Bone marrow aspirate smear; 250×250; brightfield, 40× oil-immersion objective:
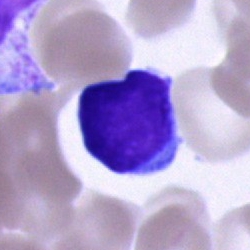
This is a lymphocyte.